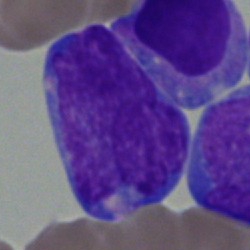

Specimen: bone marrow aspirate smear.
Cell: blast.